40× objective, oil immersion. Bone marrow aspirate smear.
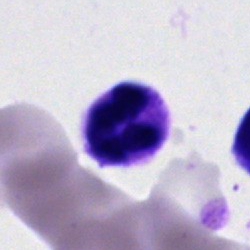

Morphology — neutrophil (segmented).